Cell of interest centered in the field. Bone marrow aspirate smear:
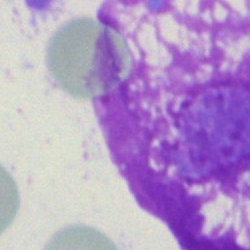The morphological class is artifact.